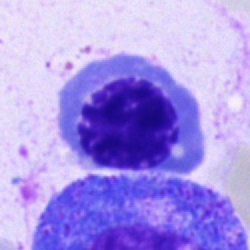

Specimen: bone marrow aspirate smear.
Cell: nucleated red blood cell.